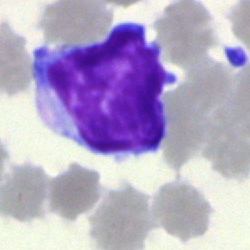Morphology — lymphocyte.